250×250. Bone marrow smear. 40× oil immersion.
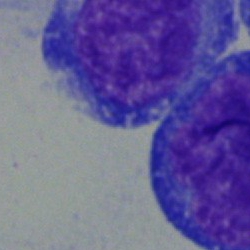

Q: What cell is this?
A: A blast cell.